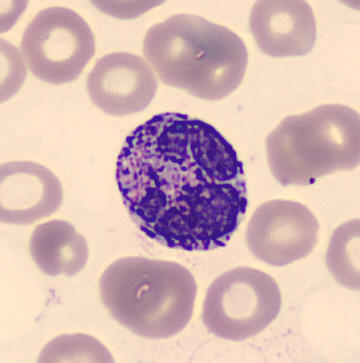

Image: 360×363. Peripheral blood smear.
Q: What is shown here?
A: Basophilic granulocyte.